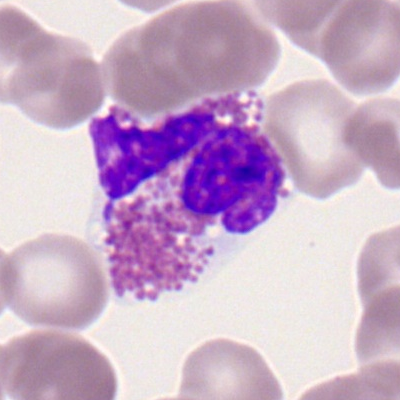

Showing an eosinophilic granulocyte.